Bone marrow smear — 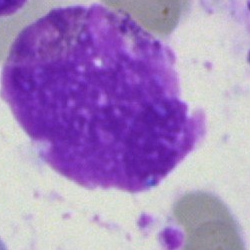 Q: What is shown here?
A: An artefact.